Bone marrow smear · image size 250×250:
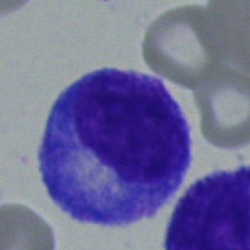{"cell_type": "myelocyte", "lineage": "myeloid"}